Bone marrow aspirate smear.
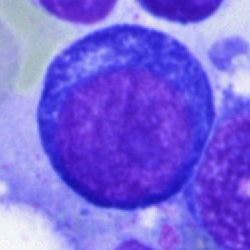

Morphology consistent with a proerythroblast.